Bone marrow aspirate smear; cell of interest centered in the field; 40× oil immersion:
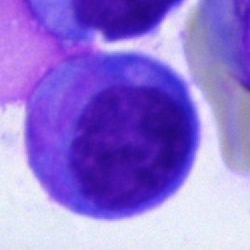

The classification is blast cell.